Image size 250×250; bone marrow aspirate smear; single-cell crop
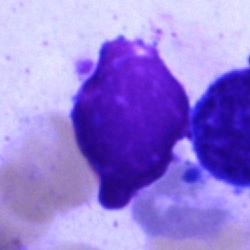

Cell at the center identified as an artifact.